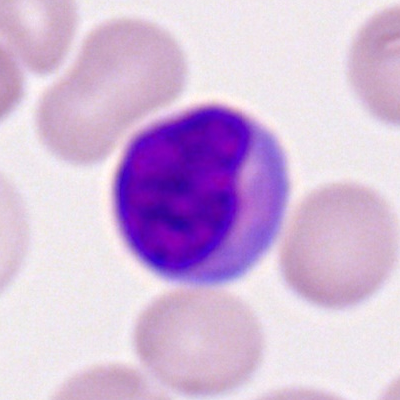 Cell at the center identified as a typical lymphocyte.